Bone marrow smear. Brightfield, 40× oil-immersion objective. May-Grünwald-Giemsa/Pappenheim stain: 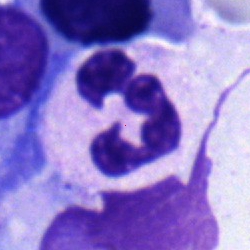

Impression → segmented neutrophil.